Bone marrow aspirate smear; single-cell crop — 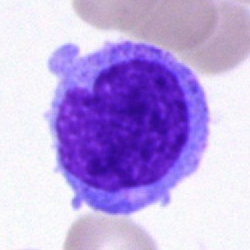
Monocyte.